Bone marrow smear: 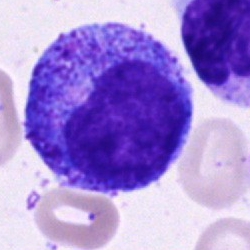Cell type — promyelocyte.